Bone marrow smear:
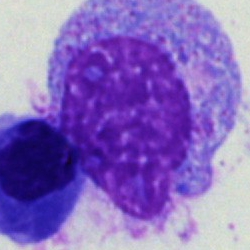

Impression — promyelocyte.